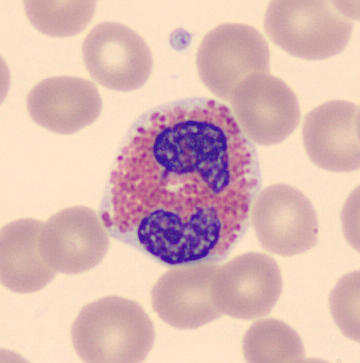

Identified as an eosinophilic granulocyte.

Peripheral blood smear.